Bone marrow smear — 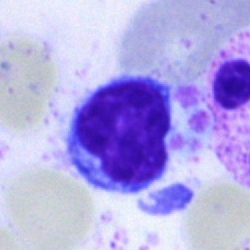

Q: What is the morphological classification of this cell?
A: Lymphocyte.